250×250. Brightfield microscopy, 40× oil immersion. Bone marrow aspirate smear.
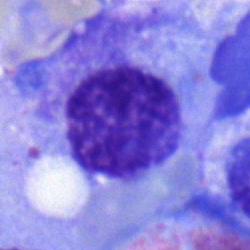

Plasma cell.